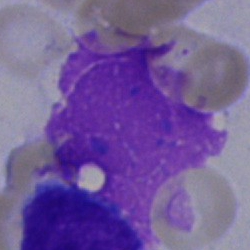Classification = artifact.